Bone marrow aspirate smear
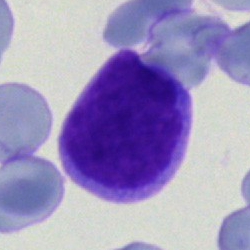

A blast.